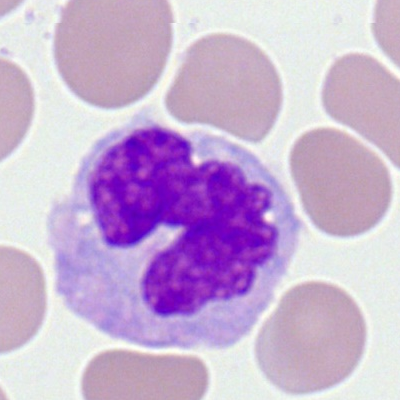 Impression — monocyte.